Brightfield, 40× oil-immersion objective; bone marrow aspirate smear; cropped around one cell:
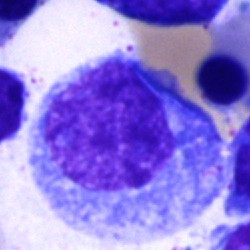This is a promyelocyte.